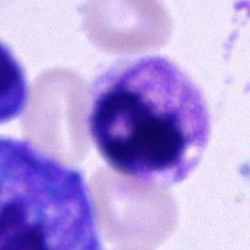 Classification — neutrophil (segmented).